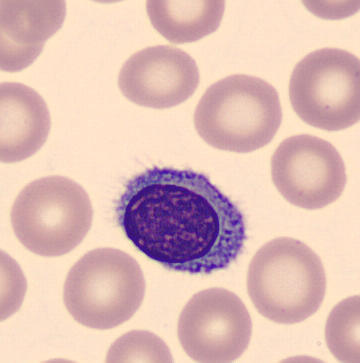
Morphological class: lymphocyte.